Bone marrow aspirate smear. Brightfield microscopy, 40× oil immersion. May-Grünwald-Giemsa stain
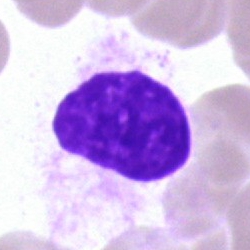
{"cell_type": "artifact"}